MGG stain; peripheral blood film — 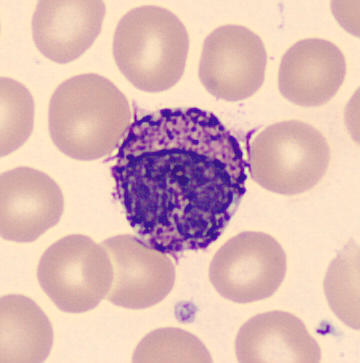

A basophil.